Peripheral blood smear · Romanowsky-stained: 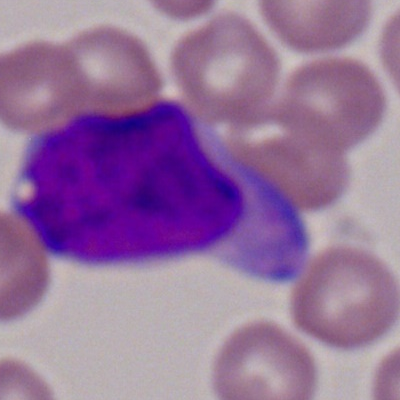
Morphology — myeloid blast.